MGG-stained; bone marrow smear — 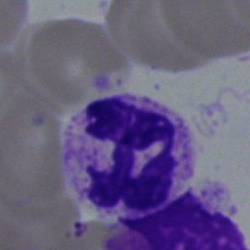 Q: What type of cell is this?
A: Segmented neutrophil.